Cropped around one cell. Bone marrow smear. Brightfield microscopy, 40× oil immersion — 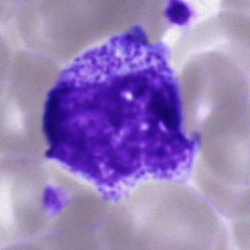
Classification — myelocyte.